Bone marrow smear. Single-cell crop — 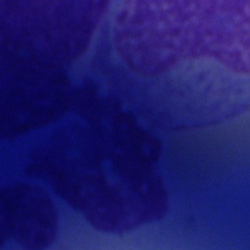 The cell type is artefact.